Bone marrow smear.
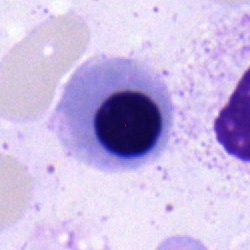
Classification = erythroblast.